Pappenheim-stained; bone marrow smear:
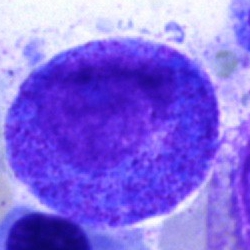Q: Which cell type is shown here?
A: A promyelocyte.